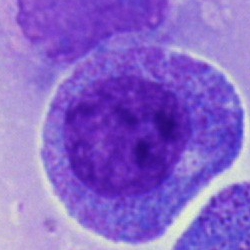 Cell: progranulocyte.